40× objective, oil immersion; bone marrow smear:
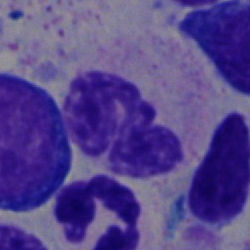

The cell shown is a polymorphonuclear neutrophil.